Bone marrow smear:
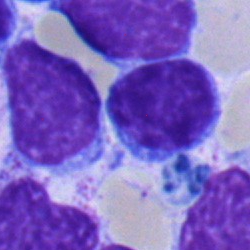 This is a lymphocyte.